MGG-stained. Bone marrow smear — 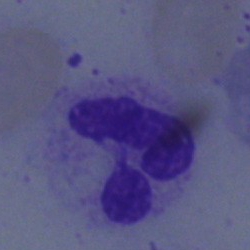 Morphological class = segmented neutrophil.